250×250 · bone marrow aspirate smear · brightfield microscopy, 40× oil immersion
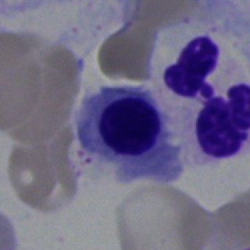 Showing a normoblast.